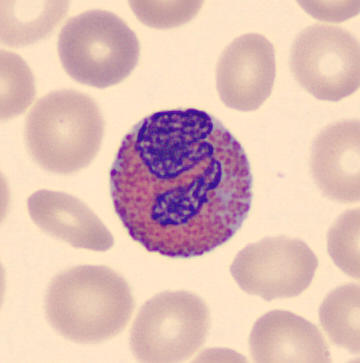

Peripheral blood film. Cell: eosinophil.